400×400 · cell of interest centered in the field · peripheral blood smear.
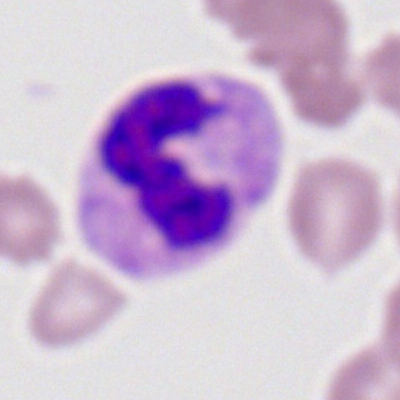

A polymorphonuclear neutrophil.